Bone marrow smear:
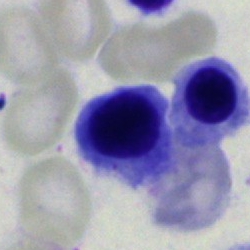

Cell — nucleated red blood cell.